MGG-stained. Image size 250×250. Bone marrow smear.
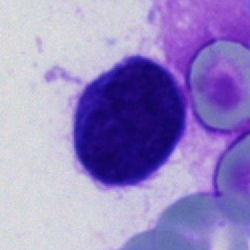Specimen: bone marrow aspirate smear.
Morphological class: unidentifiable cell.